Bone marrow smear:
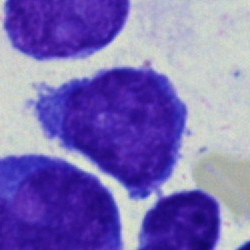
Specimen: bone marrow smear.
Cell: blast cell.